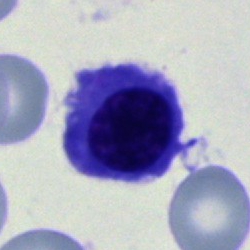 Classification = normoblast.